Field centered on one cell; brightfield microscopy, 40× oil immersion; bone marrow aspirate smear:
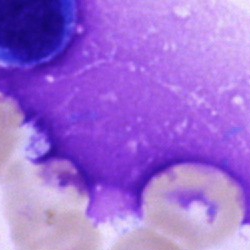 Cell — artifact.